Image size 400×400 · peripheral blood film · single-cell crop: 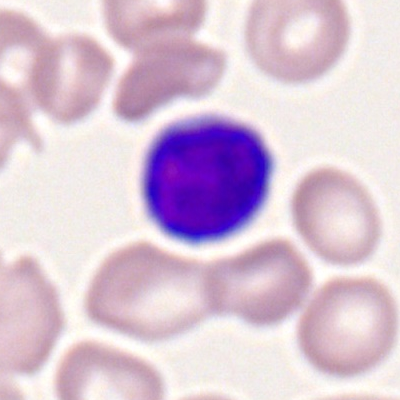 A typical lymphocyte.